40× objective, oil immersion; bone marrow aspirate smear
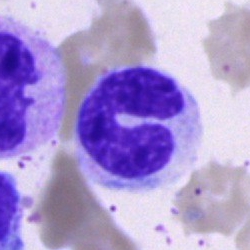

Stab cell.